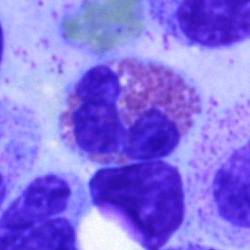

Single-cell crop from a bone marrow smear: eosinophil.